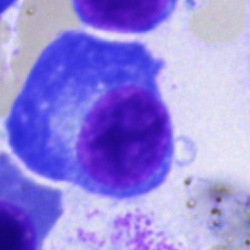The classification is plasmacyte.